Bone marrow smear.
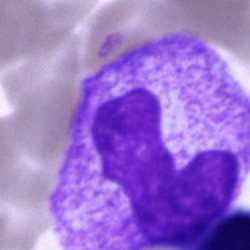 Morphology consistent with a stab cell.